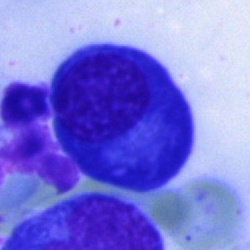

Morphological class = plasma cell.